Bone marrow smear — 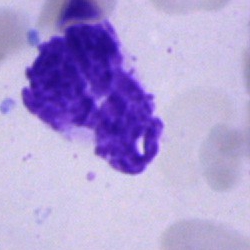
Morphology consistent with an artefact.